Peripheral blood smear · Romanowsky stain
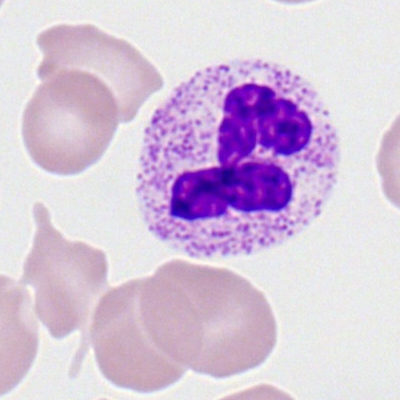

{"cell_type": "polymorphonuclear neutrophil"}